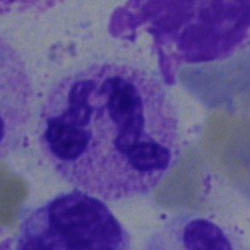

Bone marrow smear showing a polymorphonuclear neutrophil.